Bone marrow smear
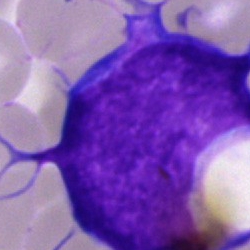 Morphology consistent with a blast cell.